Bone marrow smear; 250 by 250 pixels:
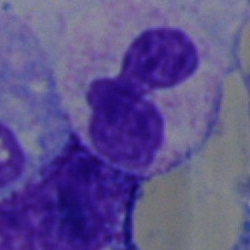Specimen: bone marrow smear.
Cell type: segmented neutrophil.
Lineage: myeloid.